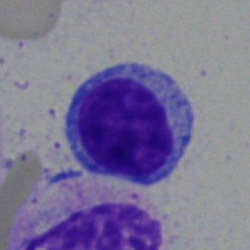

Impression — lymphocyte.